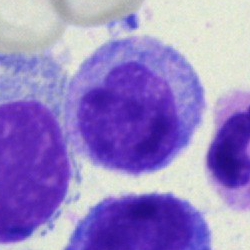

Cell at the center identified as a monocyte.